Peripheral blood smear · cropped around one cell · 100× objective, oil immersion: 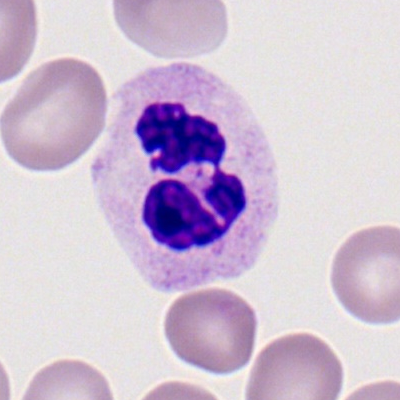

Specimen: peripheral blood smear.
Cell: neutrophil (segmented).